Peripheral blood smear; field centered on one cell
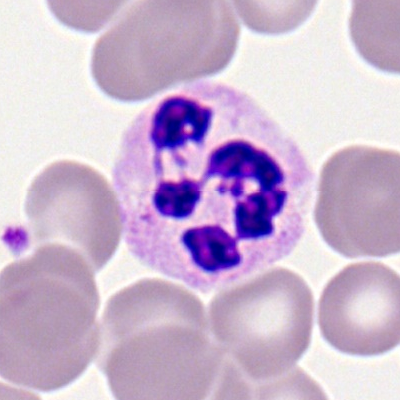Cell type — polymorphonuclear neutrophil.